Image size 250×250. Bone marrow aspirate smear: 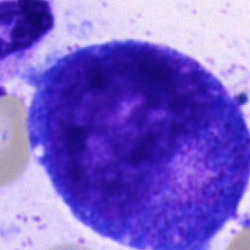Morphological class: progranulocyte.